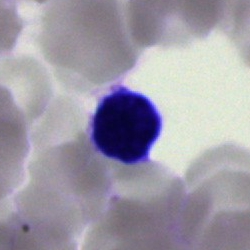
Q: Identify the cell.
A: It is a lymphocyte.